Bone marrow smear:
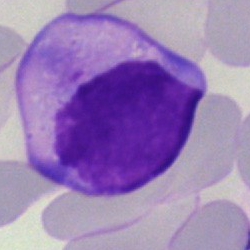
{"cell_type": "blast cell"}